Peripheral blood film
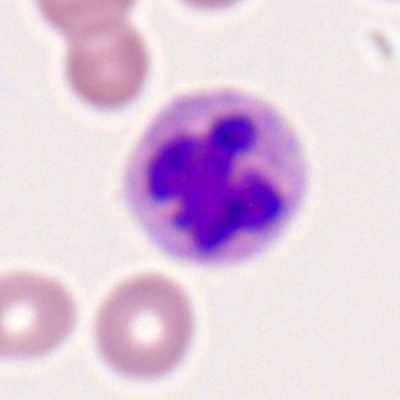

Impression → neutrophil (segmented).